250 by 250 pixels; bone marrow aspirate smear; cell of interest centered in the field
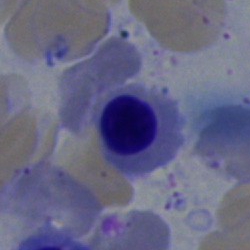

Showing a nucleated red blood cell.